Bone marrow smear.
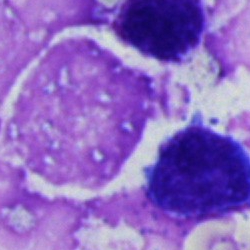
This is an artifact.